Brightfield, 40× oil-immersion objective; bone marrow smear — 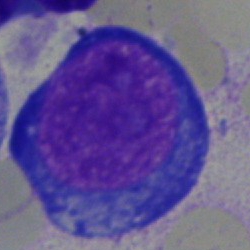Impression → pronormoblast.